Bone marrow smear — 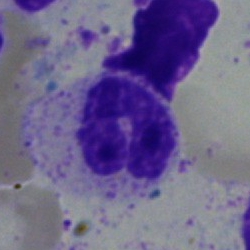
A neutrophil (band).